400×400 · Romanowsky stain · peripheral blood film
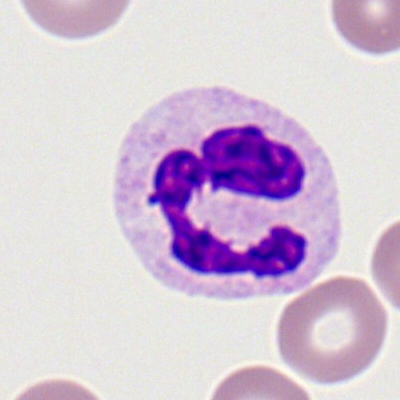
Q: What is shown here?
A: This is a segmented neutrophil.